MGG-stained; bone marrow smear; 40× objective, oil immersion
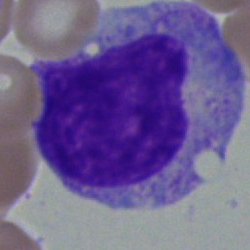
Specimen: bone marrow smear.
Cell: progranulocyte.
Lineage: myeloid.